Bone marrow smear.
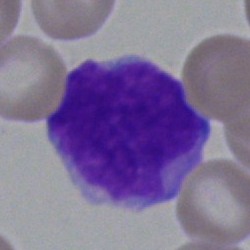 This is a blast.